Bone marrow smear; 250×250.
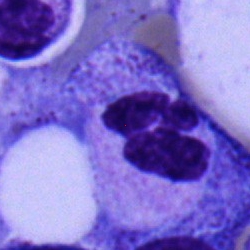

Q: Which cell type is shown here?
A: Segmented neutrophil.